Bone marrow aspirate smear; brightfield, 40× oil-immersion objective:
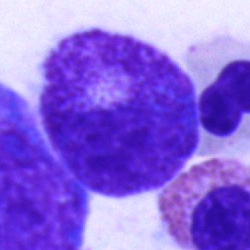 Q: What type of cell is this?
A: Promyelocyte.